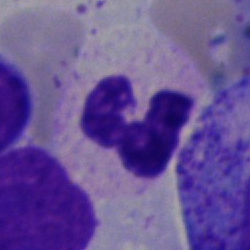Q: What cell is this?
A: It is a polymorphonuclear neutrophil.